Bone marrow aspirate smear. Cropped around one cell.
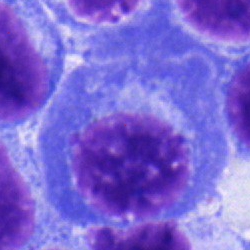 Specimen: bone marrow smear.
Cell: plasma cell.
Lineage: lymphoid.